Bone marrow aspirate smear. Cell of interest centered in the field: 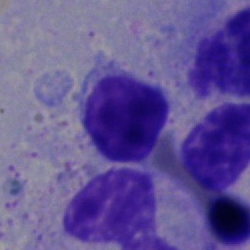
Showing a lymphocyte.